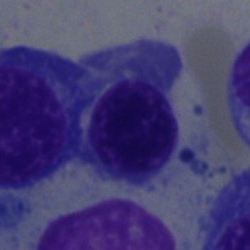 Cell type — nucleated red cell.